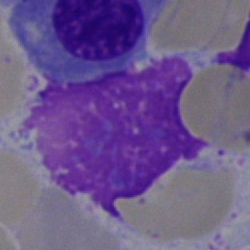

{"cell_type": "artefact"}